MGG-stained; bone marrow smear
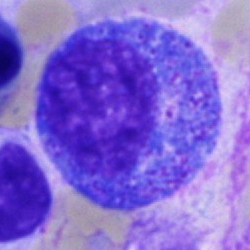

Showing a progranulocyte.